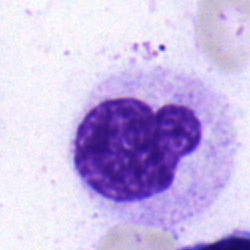

Showing a band-form neutrophil.